Brightfield microscopy, 40× oil immersion. Bone marrow aspirate smear. MGG-stained
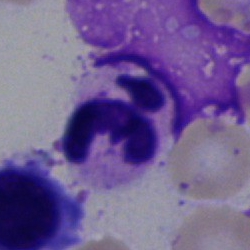 Morphology → neutrophil (segmented).